Bone marrow aspirate smear; brightfield microscopy, 40× oil immersion; cell of interest centered in the field
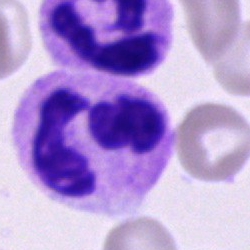 {"cell_type": "polymorphonuclear neutrophil", "lineage": "myeloid"}